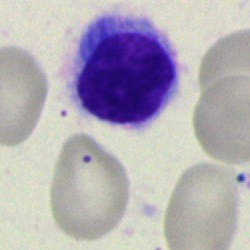 Impression — hairy cell.